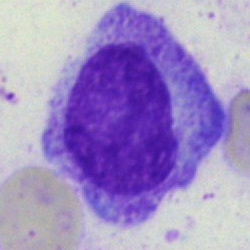

This is a progranulocyte.